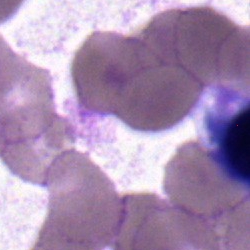Q: Identify the cell.
A: A nucleated red blood cell.